Bone marrow smear:
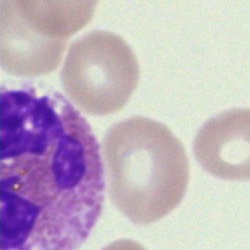
Specimen: bone marrow smear.
Cell type: eosinophilic granulocyte.
Lineage: myeloid.